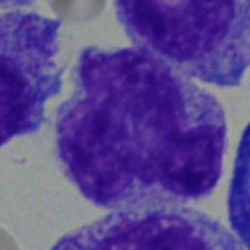

The classification is monocyte.